Bone marrow smear — 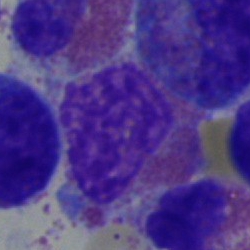

Eosinophil.